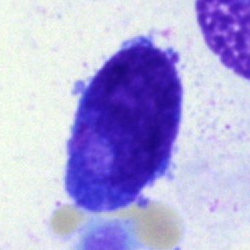

A promyelocyte on a bone marrow smear.